Bone marrow smear. May-Grünwald-Giemsa stain: 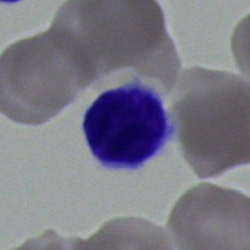The cell shown is a lymphocyte.